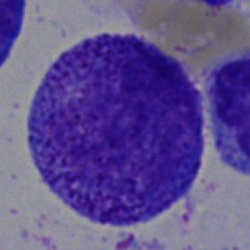Promyelocyte.